Peripheral blood smear; M8 digital microscope (Precipoint), 100× oil immersion
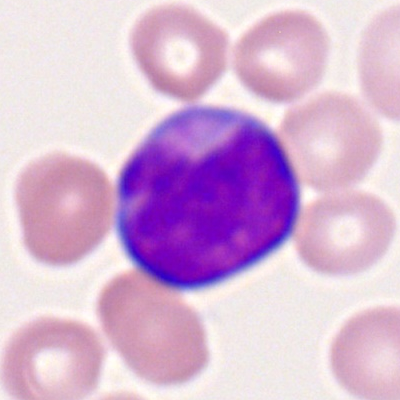

Specimen: peripheral blood smear.
Morphological class: myeloblast.
Lineage: myeloid.